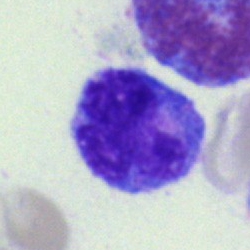

Classification: monocyte.